Bone marrow smear — 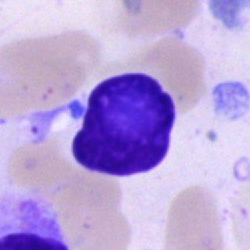 Morphology consistent with an artefact.